MGG-stained · bone marrow smear: 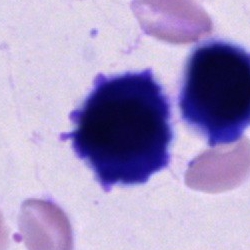 The classification is unidentifiable cell.